Bone marrow smear.
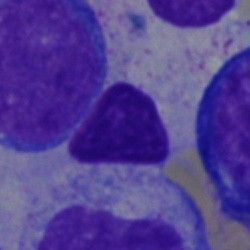
Morphological class: artefact.